Bone marrow aspirate smear:
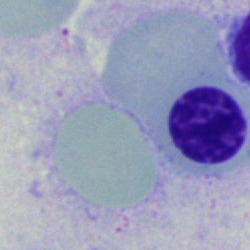

This is a nucleated red cell.